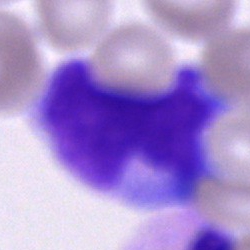Single-cell crop from a bone marrow smear: unidentifiable cell.